Bone marrow smear:
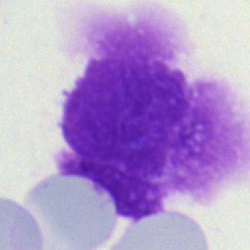 Cell — artifact.